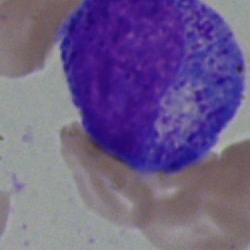

Morphological class — promyelocyte.